Bone marrow aspirate smear; 250×250 px — 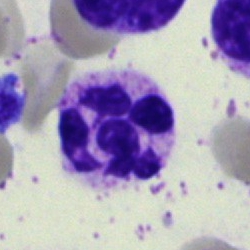
Segmented neutrophil.